Brightfield microscopy, 40× oil immersion; bone marrow aspirate smear — 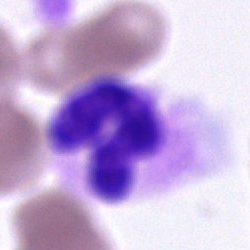 Q: What is the morphological classification of this cell?
A: Polymorphonuclear neutrophil.